Bone marrow smear:
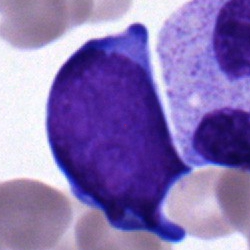
{"cell_type": "blast"}